Bone marrow smear
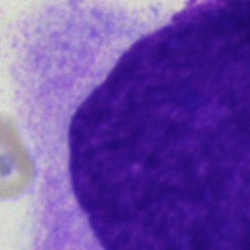

Cell at the center identified as an artifact.